Bone marrow aspirate smear. 250×250. MGG-stained
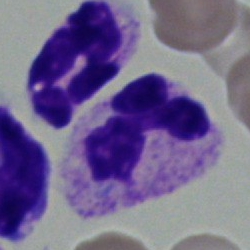The cell shown is a segmented neutrophil.